Cell of interest centered in the field · bone marrow aspirate smear: 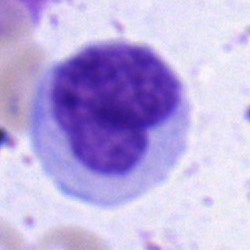

This is a monocyte.